40× objective, oil immersion. 250×250. Bone marrow aspirate smear
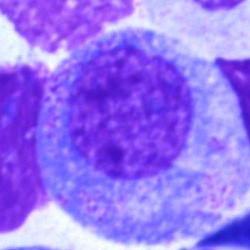 Showing a progranulocyte.